Brightfield, 40× oil-immersion objective · bone marrow smear · May-Grünwald-Giemsa stain:
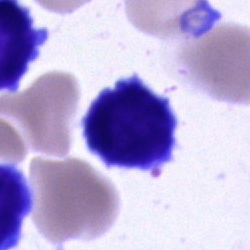Q: Identify the cell.
A: It is a lymphocyte.